Bone marrow aspirate smear.
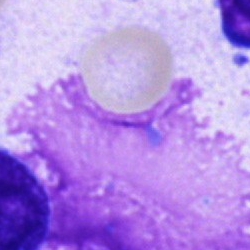
Impression — artefact.